Bone marrow aspirate smear — 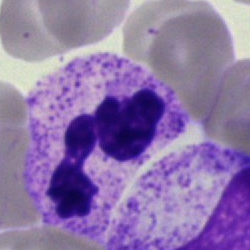

Specimen: bone marrow smear.
Morphological class: neutrophil (segmented).
Lineage: myeloid.